Romanowsky-type stain. 400×400 px. Peripheral blood smear.
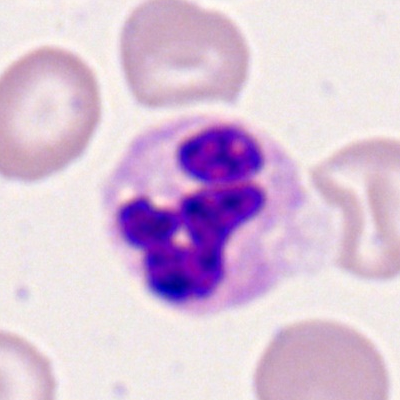
Q: What type of cell is this?
A: Neutrophil (segmented).